Bone marrow aspirate smear: 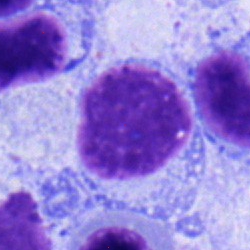Impression — lymphocyte.